Bone marrow smear · 250×250
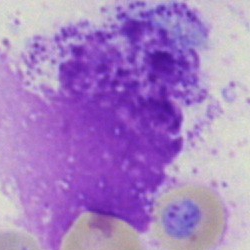 Specimen: bone marrow aspirate smear.
Classification: artifact.